Bone marrow smear: 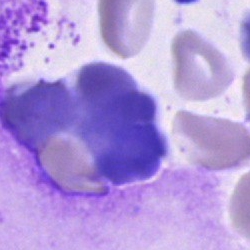{"cell_type": "artefact"}